Pappenheim-stained · bone marrow aspirate smear.
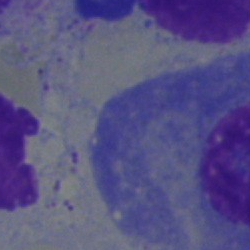

The cell is plasma cell.